Bone marrow aspirate smear: 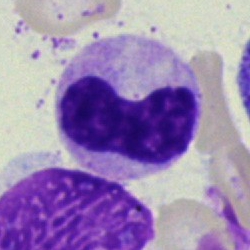
This is a stab cell.